100× oil immersion; peripheral blood smear — 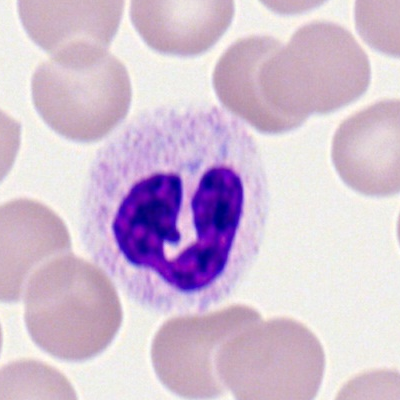

Cell = segmented neutrophil.